40× objective, oil immersion; bone marrow smear.
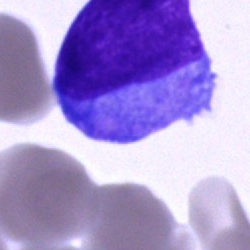Specimen: bone marrow smear.
Classification: blast.